Bone marrow smear — 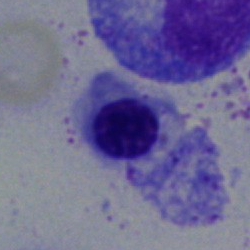

Q: What is shown here?
A: A normoblast.